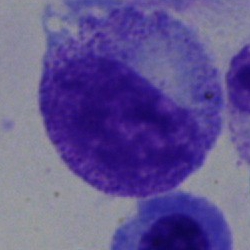 Q: What cell is this?
A: It is a progranulocyte.